Bone marrow aspirate smear · field centered on one cell:
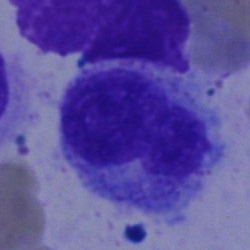 Specimen: bone marrow aspirate smear.
Cell type: metamyelocyte.
Lineage: myeloid.